Single-cell crop · brightfield microscopy, 40× oil immersion · bone marrow aspirate smear: 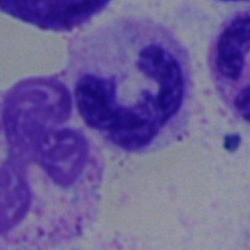

The cell shown is a segmented neutrophil.